MGG-stained; 40× oil immersion; bone marrow aspirate smear:
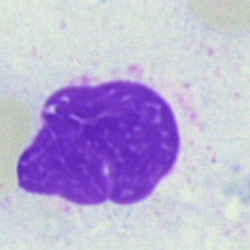
Artifact.